Brightfield, 40× oil-immersion objective. Pappenheim-stained. Bone marrow aspirate smear.
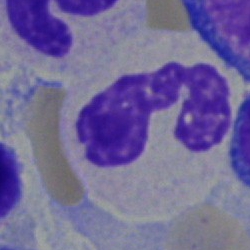Morphology → neutrophil (segmented).